Bone marrow aspirate smear:
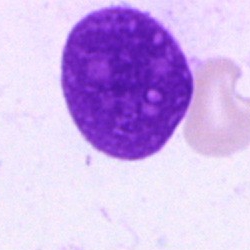
Specimen: bone marrow aspirate smear.
Morphological class: artifact.